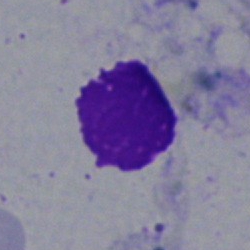 The classification is artifact.